Peripheral blood smear.
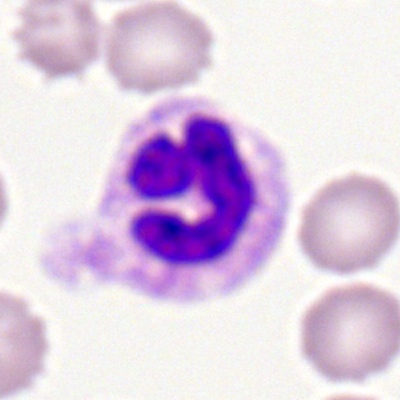

The cell type is polymorphonuclear neutrophil.